Bone marrow aspirate smear. 40× oil immersion.
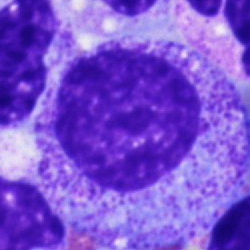Cell type = promyelocyte.